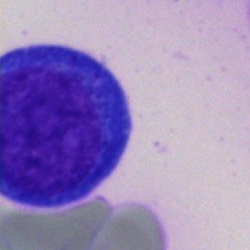 Q: What type of cell is this?
A: A blast.